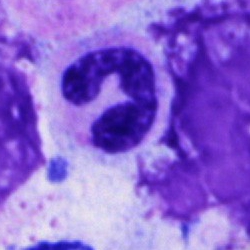

Morphology → polymorphonuclear neutrophil.